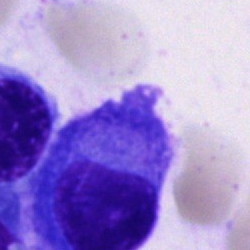Cell at the center identified as a plasmacyte.